Bone marrow aspirate smear · 40× oil immersion.
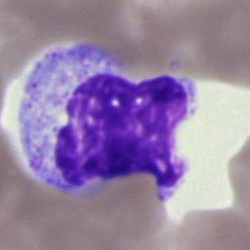
Specimen: bone marrow smear.
Morphological class: myelocyte.